Romanowsky-stained · peripheral blood film.
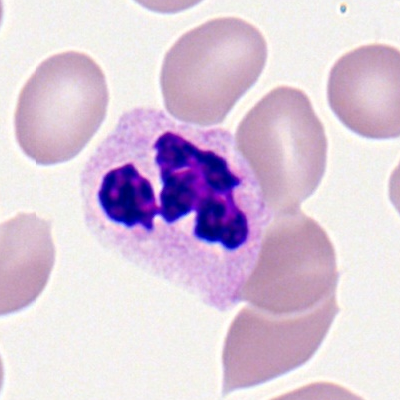

Specimen: peripheral blood smear.
Morphological class: polymorphonuclear neutrophil.
Lineage: myeloid.